Bone marrow smear; 250×250 px; Pappenheim-stained
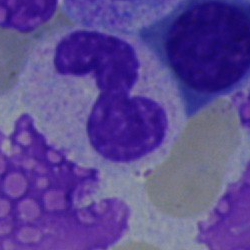
Cell type — stab cell.